Bone marrow smear — 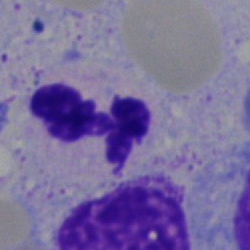

Cell at the center identified as a neutrophil (segmented).